Peripheral blood smear · 360×363 · automated cell imaging (CellaVision DM96)
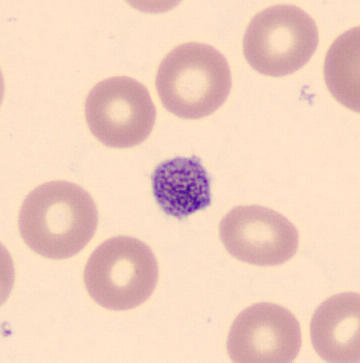

Specimen: peripheral blood film.
Classification: thrombocyte.